40× objective, oil immersion. MGG-stained. Bone marrow aspirate smear:
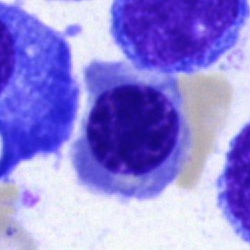
Specimen: bone marrow aspirate smear.
Cell: normoblast.
Lineage: erythroid.